Peripheral blood smear; 400×400; single-cell crop.
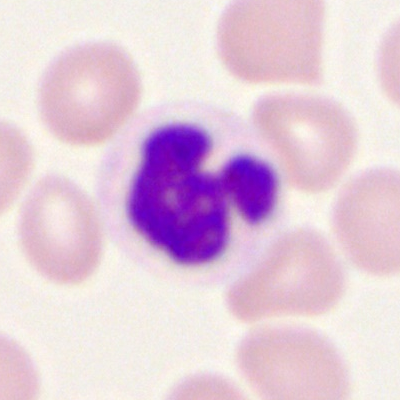{"cell_type": "segmented neutrophil", "lineage": "myeloid"}